Bone marrow aspirate smear: 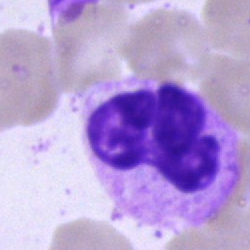Specimen: bone marrow aspirate smear.
Cell: polymorphonuclear neutrophil.